Bone marrow smear. Image size 250×250. Cell of interest centered in the field:
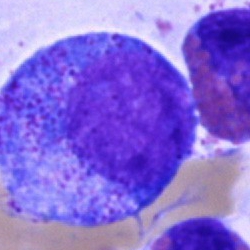 Showing a progranulocyte.